Bone marrow smear
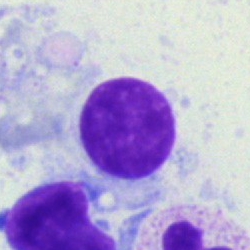
A lymphocyte.